Bone marrow smear.
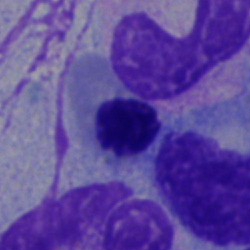Morphology consistent with a nucleated red blood cell.